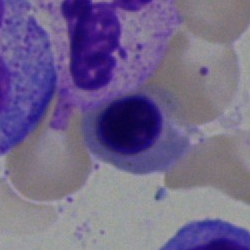

Morphology → nucleated red cell.